Bone marrow aspirate smear. May-Grünwald-Giemsa/Pappenheim stain — 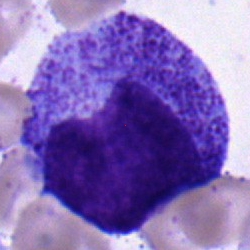

A promyelocyte.